250×250. Bone marrow aspirate smear — 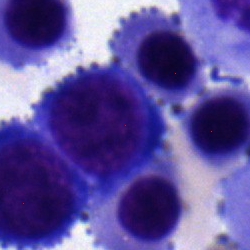
Specimen: bone marrow aspirate smear.
Classification: nucleated red blood cell.